Bone marrow smear · 40× oil immersion — 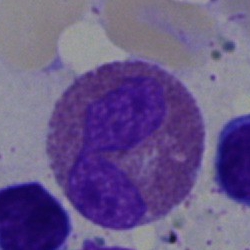 Morphology consistent with an eosinophilic granulocyte.